Bone marrow aspirate smear
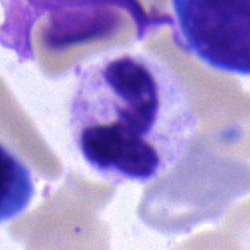{"cell_type": "segmented neutrophil"}